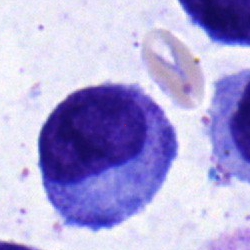

Classification = myelocyte.